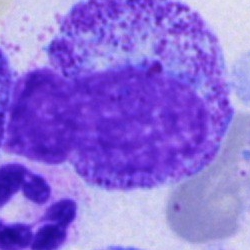

Classification — progranulocyte.